Bone marrow aspirate smear:
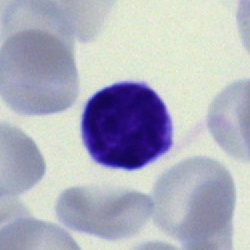This is a lymphocyte.